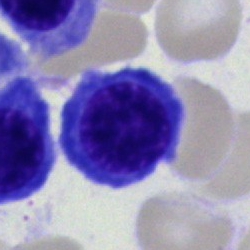

An erythroblast on a bone marrow smear.